Bone marrow aspirate smear — 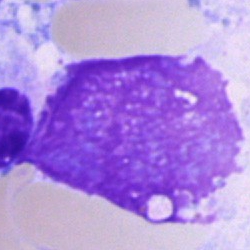

Morphology → artifact.